Bone marrow smear; May-Grünwald-Giemsa/Pappenheim stain; 40× oil immersion.
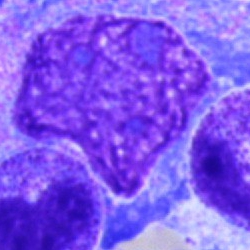

Morphological class = artifact.